Bone marrow aspirate smear:
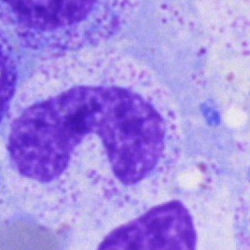 Morphology consistent with a band neutrophil.